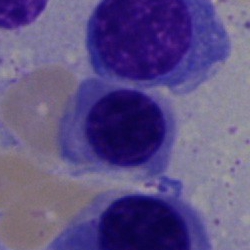 Q: Which cell type is shown here?
A: It is a normoblast.